Bone marrow smear: 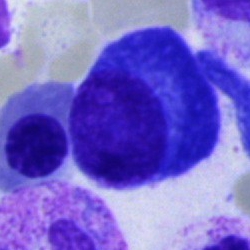
Cell — plasmacyte.